40× oil immersion; bone marrow smear.
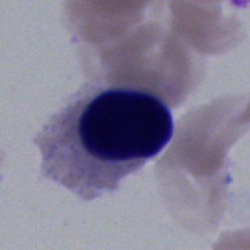
Q: What type of cell is this?
A: Erythroblast.